Bone marrow smear:
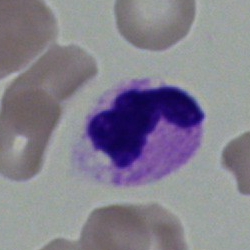

This is a segmented neutrophil.